Single-cell crop; bone marrow aspirate smear — 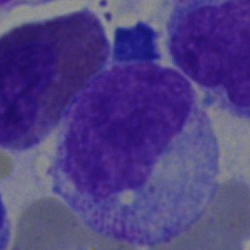
Morphological class — progranulocyte.